Field centered on one cell · bone marrow smear · 40× oil immersion:
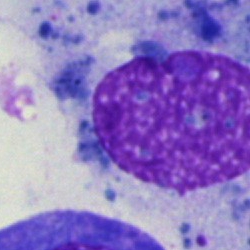

Morphology → other cell.